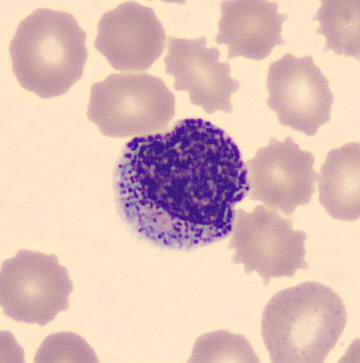Image: Peripheral blood smear.
The morphological class is myelocyte.